Field centered on one cell; bone marrow smear:
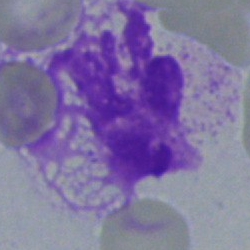
Specimen: bone marrow smear.
Classification: artifact.